250×250 · bone marrow aspirate smear — 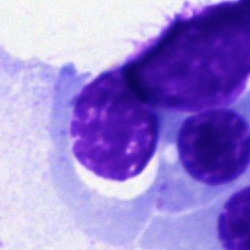
This is an artifact.